Bone marrow aspirate smear: 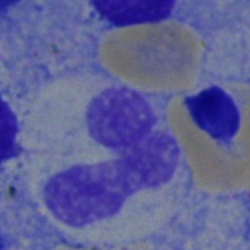

A neutrophil (band).